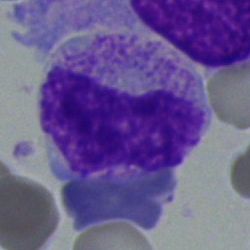
Specimen: bone marrow smear.
Cell type: metamyelocyte.
Lineage: myeloid.